Bone marrow aspirate smear
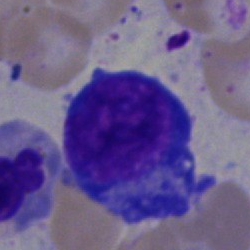 Showing a plasma cell.